40× objective, oil immersion; Pappenheim-stained; bone marrow smear — 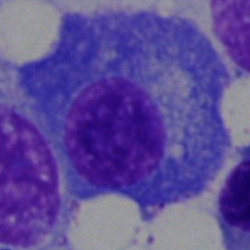 Morphological class = plasmacyte.